Bone marrow smear. MGG-stained
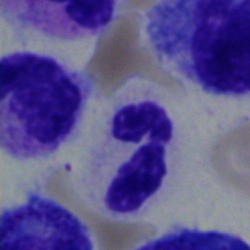
Impression → polymorphonuclear neutrophil.